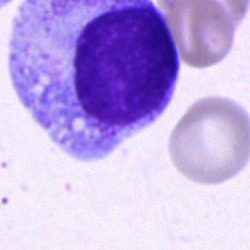

Impression → metamyelocyte.